Cropped around one cell. Bone marrow aspirate smear. 40× objective, oil immersion: 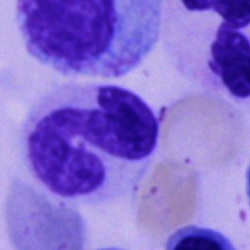 Q: What is shown here?
A: It is a stab cell.